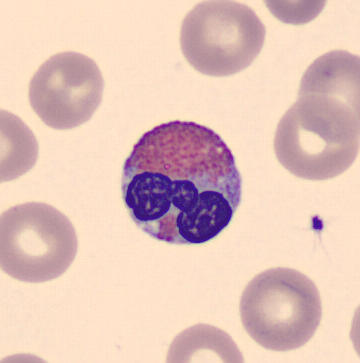 {"cell_type": "eosinophilic granulocyte", "lineage": "myeloid"}
Image: Peripheral blood smear.